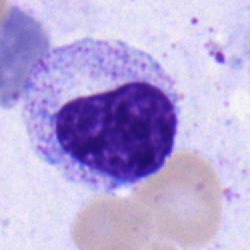 Morphology consistent with a myelocyte.